Bone marrow aspirate smear; brightfield microscopy, 40× oil immersion.
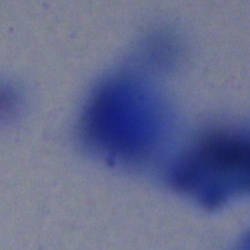 Specimen: bone marrow smear.
Cell: artefact.